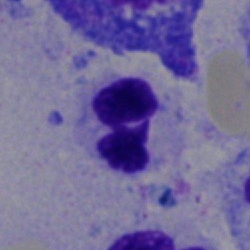{"cell_type": "neutrophil (segmented)", "lineage": "myeloid"}